Cell of interest centered in the field · bone marrow smear · 250×250 px:
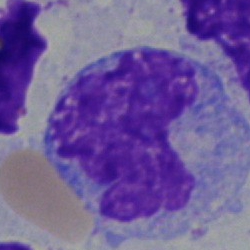 This is a blast.